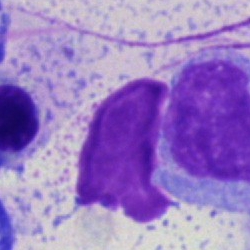Specimen: bone marrow smear.
Cell type: artifact.